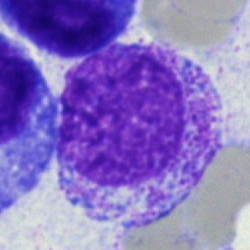Morphology → myelocyte.